MGG-stained. Bone marrow smear — 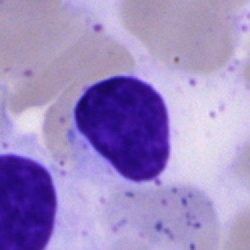 Specimen: bone marrow smear.
Cell: unidentifiable cell.